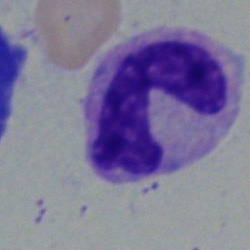Morphology → band neutrophil.